May-Grünwald-Giemsa/Pappenheim stain · bone marrow aspirate smear: 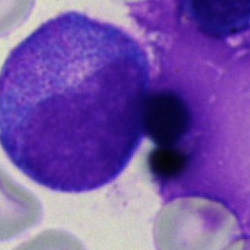
A promyelocyte.